Bone marrow aspirate smear:
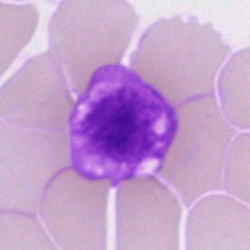
The cell type is artefact.